Bone marrow smear — 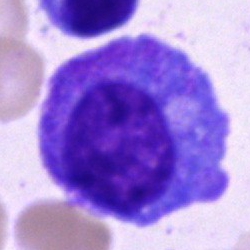A neutrophil (segmented).